Bone marrow aspirate smear.
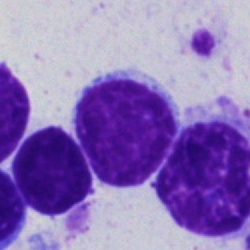 Lymphocyte.